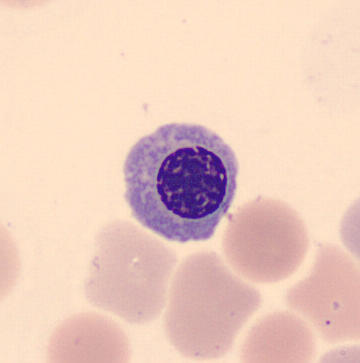Image: Peripheral blood film. 360×363 px. Q: Which cell type is shown here?
A: A nucleated red blood cell.